250×250; bone marrow smear; 40× oil immersion
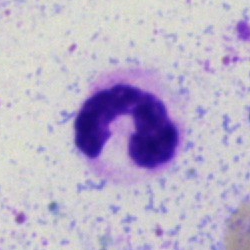 Cell type = polymorphonuclear neutrophil.